Bone marrow aspirate smear; cropped around one cell: 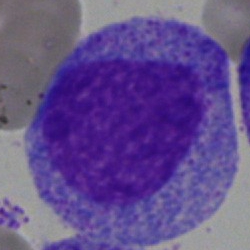

Showing a promyelocyte.